Bone marrow smear · brightfield, 40× oil-immersion objective
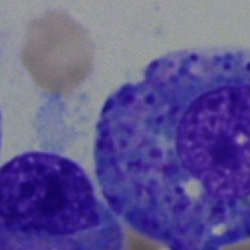
Q: What is the morphological classification of this cell?
A: It is an eosinophilic granulocyte.